Bone marrow aspirate smear:
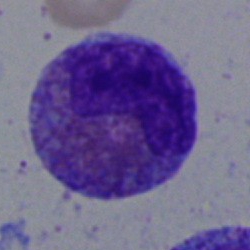 Specimen: bone marrow aspirate smear.
Classification: eosinophil.